Bone marrow smear
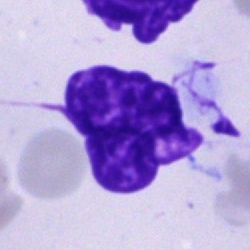Impression — artifact.